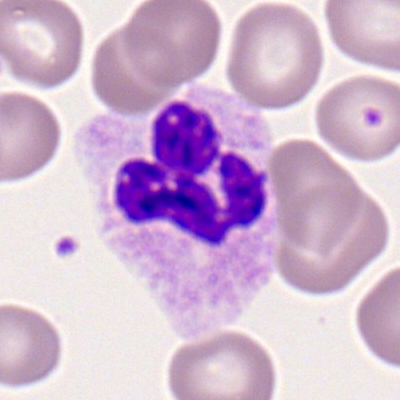

Morphological class = neutrophil (segmented).